Bone marrow aspirate smear.
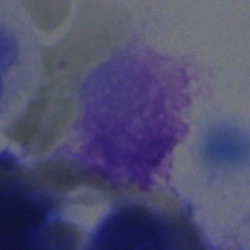
Q: What is shown here?
A: This is an artifact.